Bone marrow smear
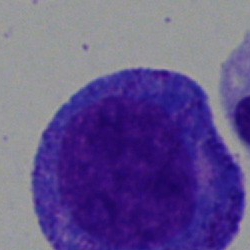 Specimen: bone marrow aspirate smear.
Cell type: progranulocyte.
Lineage: myeloid.